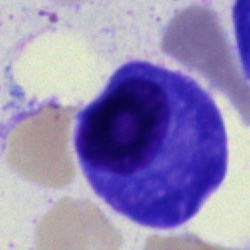 Morphology consistent with a plasma cell.